Single-cell crop. 40× objective, oil immersion. Bone marrow aspirate smear — 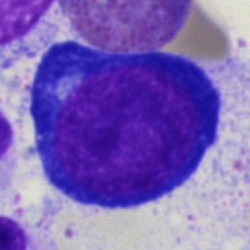

Q: What type of cell is this?
A: A pronormoblast.